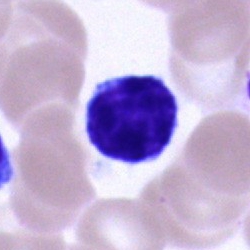

This is a lymphocyte.